250 by 250 pixels · MGG-stained · bone marrow aspirate smear.
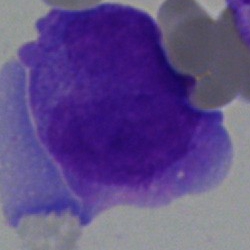Specimen: bone marrow smear.
Cell: blast.